Bone marrow aspirate smear. Cropped around one cell.
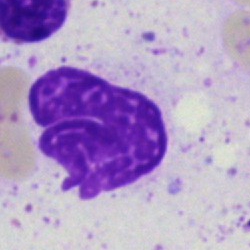

Morphology consistent with an artefact.